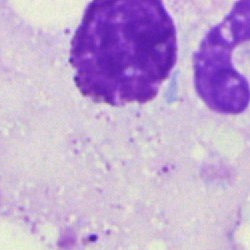
Cell — artefact.